250×250 px · bone marrow aspirate smear.
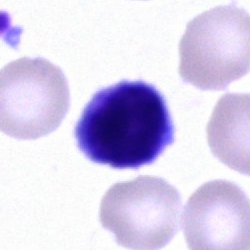
Classification: lymphocyte.